Bone marrow aspirate smear. 40× objective, oil immersion.
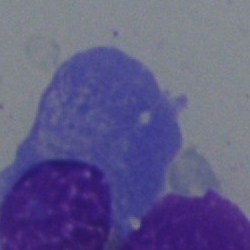
Showing a plasma cell.